Cell of interest centered in the field; peripheral blood film:
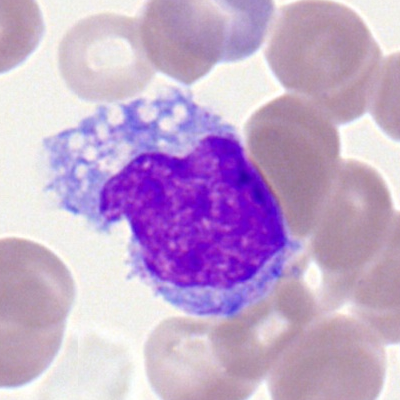Morphology consistent with a monocyte.